Peripheral blood smear:
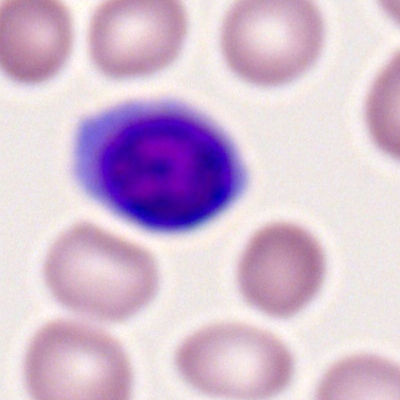The cell shown is a typical lymphocyte.